Cropped around one cell · Pappenheim-stained · bone marrow aspirate smear: 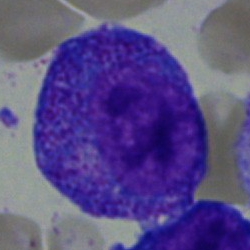Classification: promyelocyte.